Bone marrow aspirate smear — 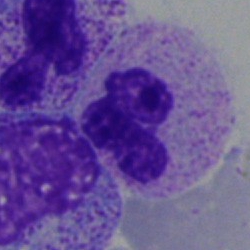Specimen: bone marrow smear.
Cell: neutrophil (segmented).
Lineage: myeloid.